Peripheral blood film: 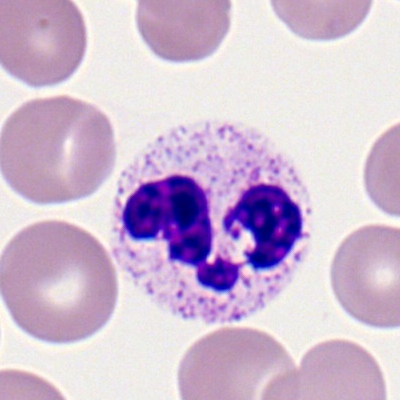Segmented neutrophil.